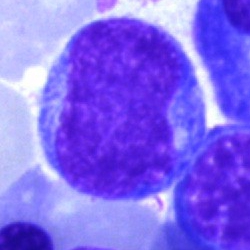

Morphology — blast.